40× oil immersion · bone marrow aspirate smear · cropped around one cell.
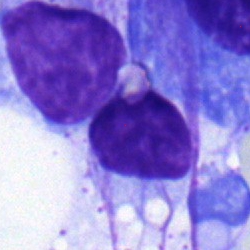 The cell shown is a lymphocyte.